May-Grünwald-Giemsa stain. Image size 250×250. Bone marrow aspirate smear:
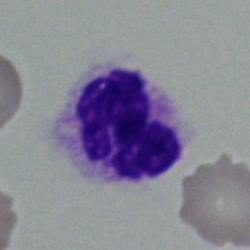{"cell_type": "polymorphonuclear neutrophil"}